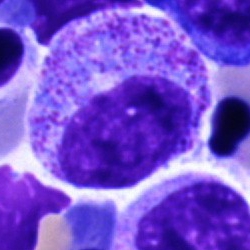

Bone marrow aspirate smear, cell at the center — promyelocyte.